Bone marrow aspirate smear: 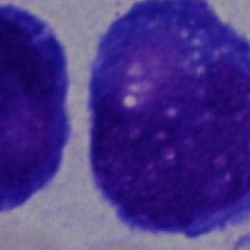Classification: blast.